Field centered on one cell; May-Grünwald-Giemsa/Pappenheim stain; bone marrow smear — 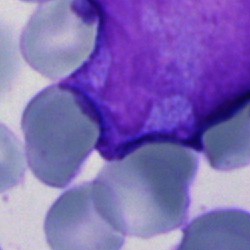

Q: What is the morphological classification of this cell?
A: It is a blast.